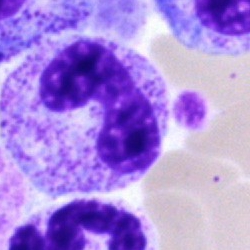Morphology consistent with a stab cell.